Peripheral blood film; field centered on one cell:
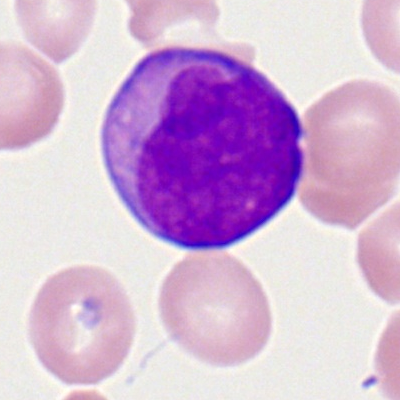 Q: What cell is this?
A: A myeloblast.